Bone marrow aspirate smear.
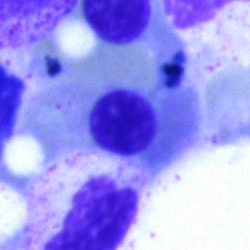 This is a normoblast.